MGG-stained; bone marrow aspirate smear: 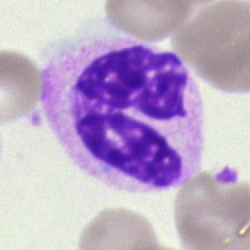 Morphology → segmented neutrophil.